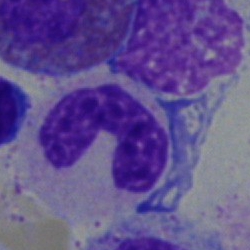
Cell = band-form neutrophil.